Bone marrow smear.
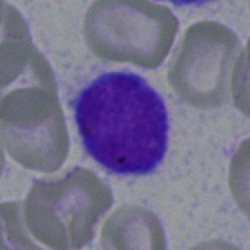This is a lymphocyte.